Bone marrow smear: 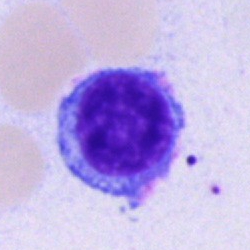
Morphology consistent with a lymphocyte.